Bone marrow aspirate smear:
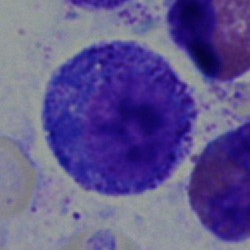 Specimen: bone marrow aspirate smear.
Morphological class: promyelocyte.
Lineage: myeloid.